Bone marrow aspirate smear · 250 by 250 pixels — 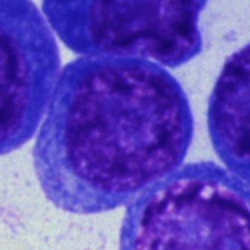

The cell type is plasma cell.